100× objective, oil immersion; peripheral blood smear; 400×400 px:
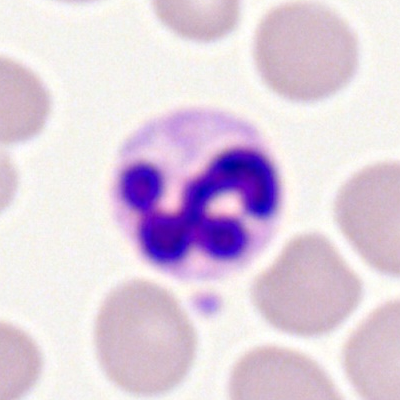The cell shown is a polymorphonuclear neutrophil.